Bone marrow smear:
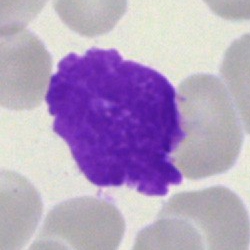 Cell type = smudge cell.